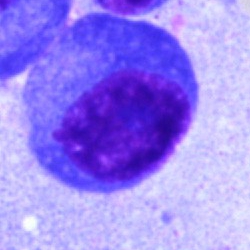 Specimen: bone marrow smear.
Cell: plasmacyte.
Lineage: lymphoid.